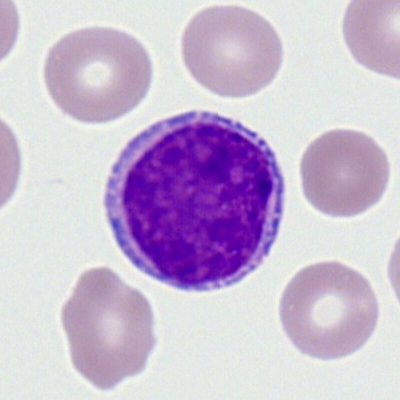

Morphological class: myeloblast.